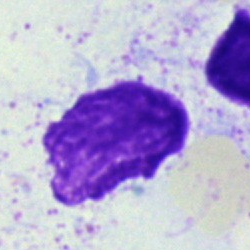
Cell — artifact.